Bone marrow smear. 250×250. Cropped around one cell.
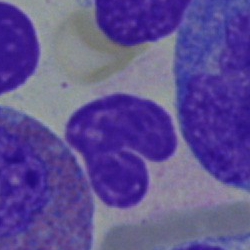
Cell — stab cell.